Peripheral blood film — 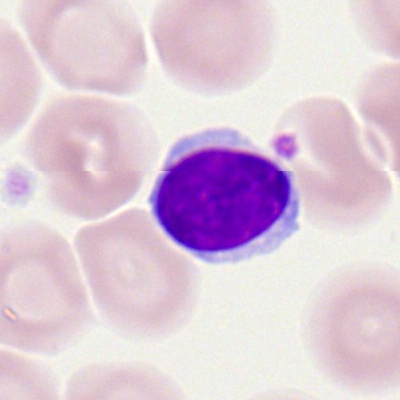
Cell type: typical lymphocyte.